Bone marrow smear: 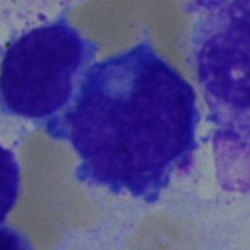
Q: What cell is this?
A: This is a blast.